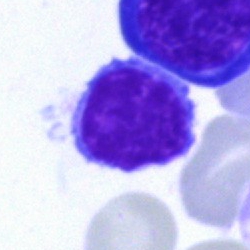
A lymphocyte on a bone marrow smear.